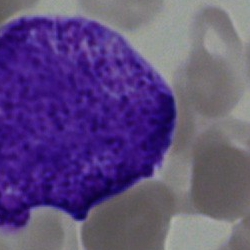Showing a blast.